Field centered on one cell. Bone marrow smear.
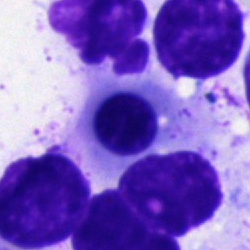The classification is erythroblast.